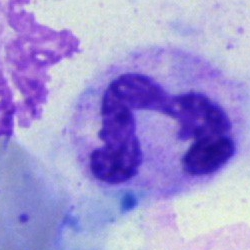Single-cell crop from a bone marrow smear: segmented neutrophil.